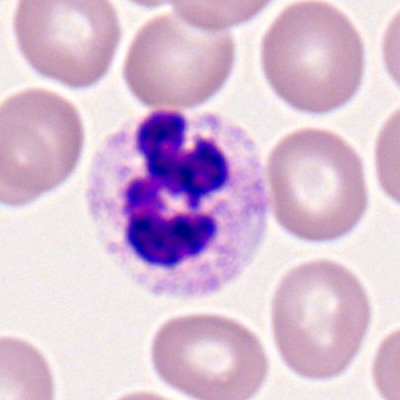This is a typical lymphocyte.